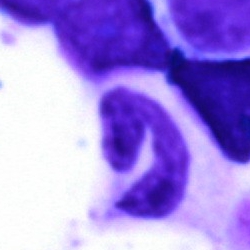

Morphology — band-form neutrophil.